Bone marrow smear · 250×250:
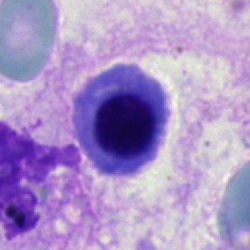
Classification — nucleated red blood cell.